Bone marrow smear.
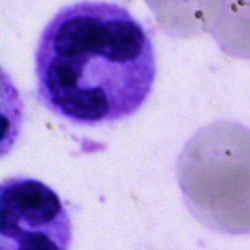 The morphological class is neutrophil (segmented).